Bone marrow smear:
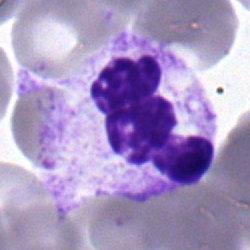Cell type = segmented neutrophil.